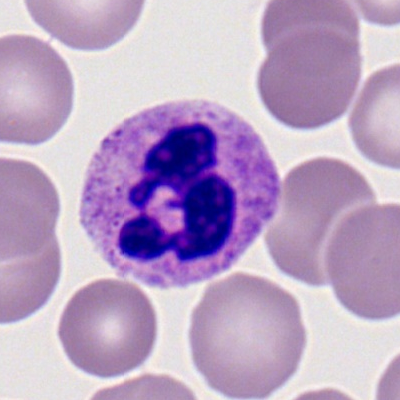

A neutrophil (segmented) on a peripheral blood smear.